100× objective, oil immersion; Romanowsky-stained; peripheral blood smear.
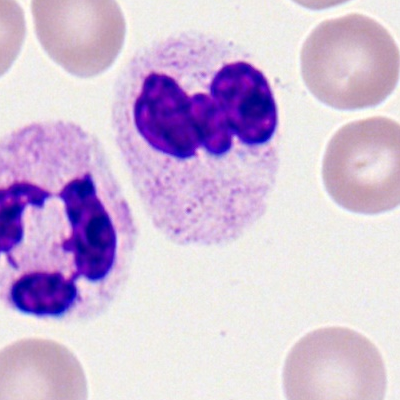Specimen: peripheral blood smear.
Classification: polymorphonuclear neutrophil.
Lineage: myeloid.